Bone marrow aspirate smear; brightfield, 40× oil-immersion objective — 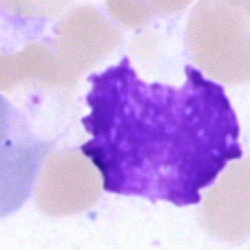
Cell: artefact.